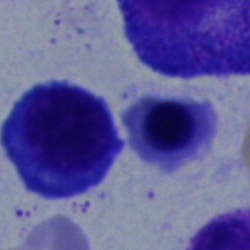
{"cell_type": "normoblast", "lineage": "erythroid"}